Bone marrow smear
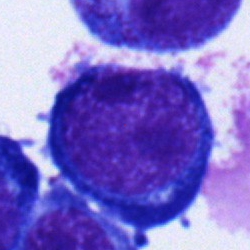
Cell at the center identified as a proerythroblast.